Cell of interest centered in the field. Peripheral blood smear. May-Grünwald-Giemsa-stained — 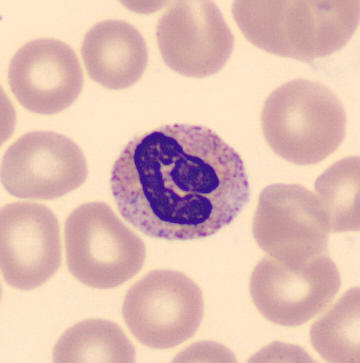

Q: What is shown here?
A: This is a band neutrophil.